Bone marrow aspirate smear: 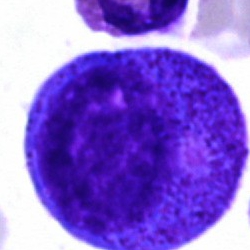

{"cell_type": "progranulocyte", "lineage": "myeloid"}